Cropped around one cell · bone marrow smear:
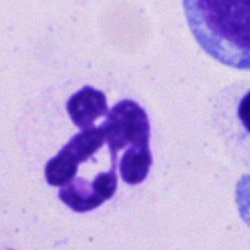

Specimen: bone marrow smear.
Morphological class: segmented neutrophil.
Lineage: myeloid.